MGG-stained; bone marrow smear: 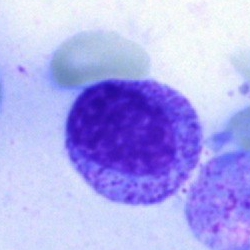

The morphological class is myelocyte.